Bone marrow aspirate smear:
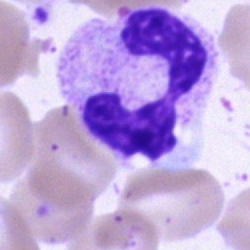Q: What is shown here?
A: This is a neutrophil (segmented).